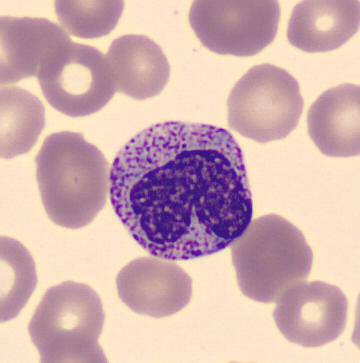
Preparation: Peripheral blood film. Morphology — metamyelocyte.